Bone marrow smear. May-Grünwald-Giemsa stain. Field centered on one cell — 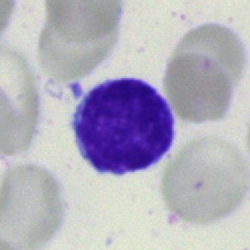A lymphocyte.